Field centered on one cell; bone marrow aspirate smear — 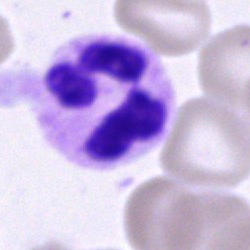

This is a neutrophil (segmented).